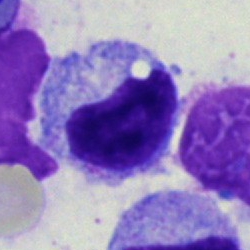

Morphological class = metamyelocyte.